Bone marrow smear.
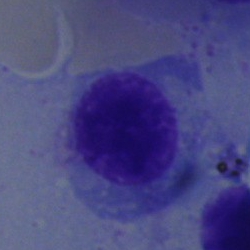This is a nucleated red cell.